Bone marrow smear
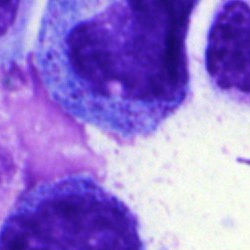 Specimen: bone marrow smear.
Cell: progranulocyte.
Lineage: myeloid.